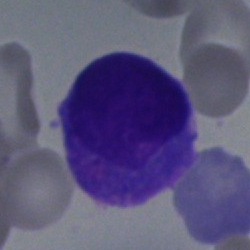

Specimen: bone marrow aspirate smear.
Cell: blast.